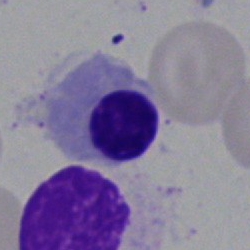

Cell: normoblast.